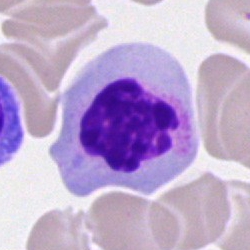
Morphology — nucleated red cell.